Bone marrow smear — 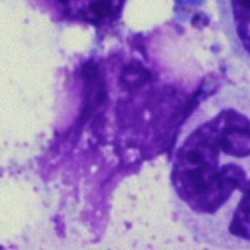
Specimen: bone marrow aspirate smear.
Cell: artefact.